Bone marrow aspirate smear; cell of interest centered in the field — 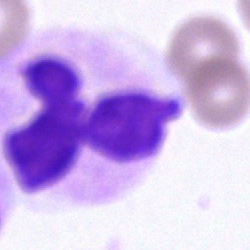
Q: Identify the cell.
A: It is a segmented neutrophil.